Brightfield, 40× oil-immersion objective. Bone marrow smear.
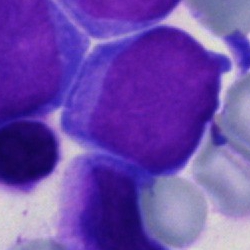
Impression → blast cell.